100× oil immersion; peripheral blood smear; 400×400 px.
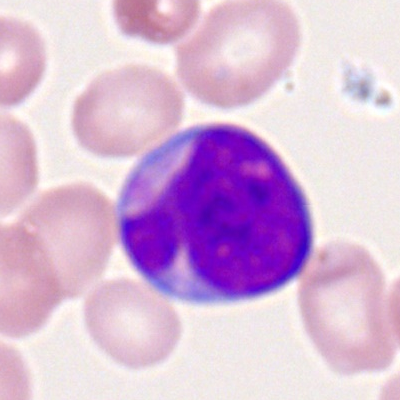

This is a myeloid blast.